Bone marrow aspirate smear.
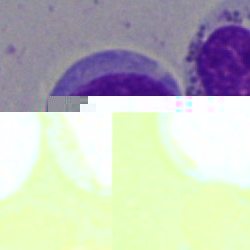 Cell type: blast cell.